Bone marrow smear:
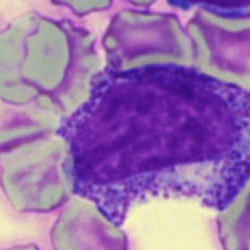

A promyelocyte.